Peripheral blood film:
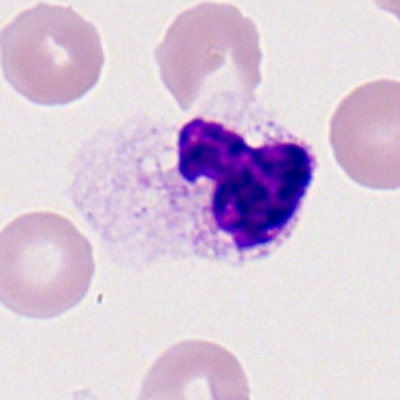This is a neutrophil (segmented).